Bone marrow smear — 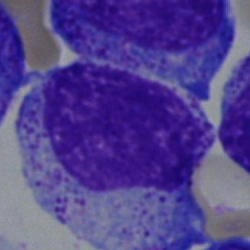

Q: What cell is this?
A: It is a myelocyte.